Bone marrow aspirate smear · 250 by 250 pixels:
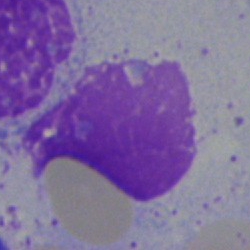 Q: What is shown here?
A: Artifact.